Bone marrow aspirate smear. 40× objective, oil immersion:
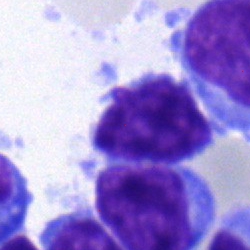 Q: Identify the cell.
A: Lymphocyte.